Bone marrow smear:
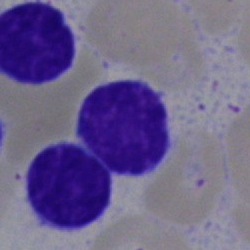Specimen: bone marrow smear.
Classification: lymphocyte.